Bone marrow aspirate smear — 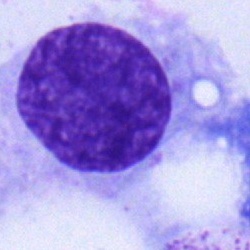{"cell_type": "plasmacyte", "lineage": "lymphoid"}